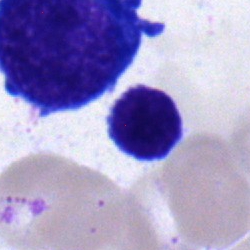
Q: What type of cell is this?
A: It is a lymphocyte.